Brightfield, 100× oil-immersion objective · peripheral blood smear:
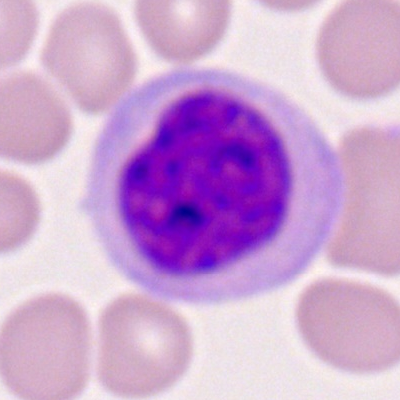
Monocyte.